Peripheral blood film; MGG-stained; 360 by 363 pixels
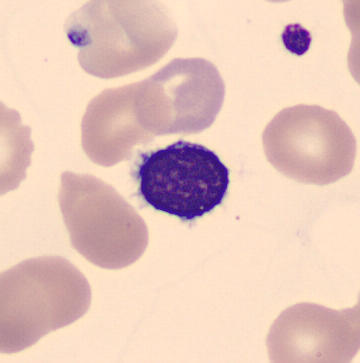
Q: What is the morphological classification of this cell?
A: It is a lymphocyte.